Bone marrow aspirate smear
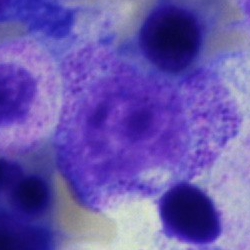A progranulocyte.